Bone marrow smear. 250 by 250 pixels:
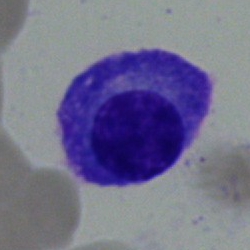 Cell type: plasma cell.